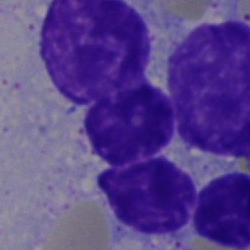

An artifact on a bone marrow smear.